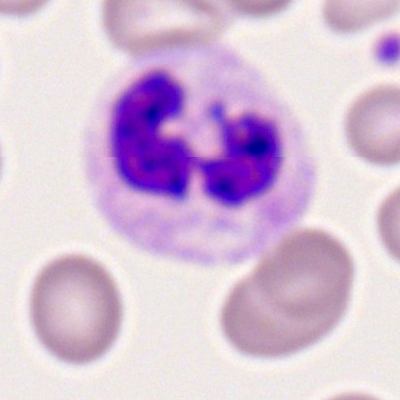
The cell shown is a segmented neutrophil.